Bone marrow aspirate smear: 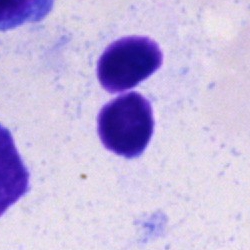

Specimen: bone marrow smear.
Cell type: polymorphonuclear neutrophil.
Lineage: myeloid.